Bone marrow aspirate smear — 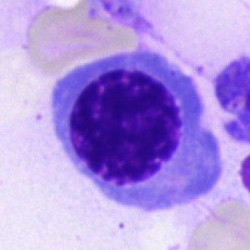

Impression → nucleated red cell.